Bone marrow aspirate smear: 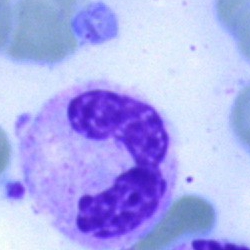 Morphology → polymorphonuclear neutrophil.